Bone marrow smear; 250 by 250 pixels; 40× objective, oil immersion:
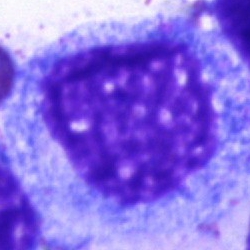
This is a progranulocyte.